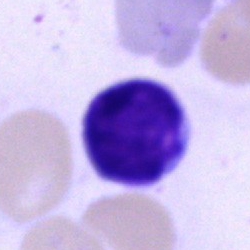Cell — lymphocyte.